Bone marrow aspirate smear — 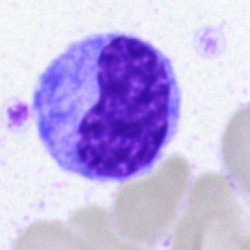
Metamyelocyte.